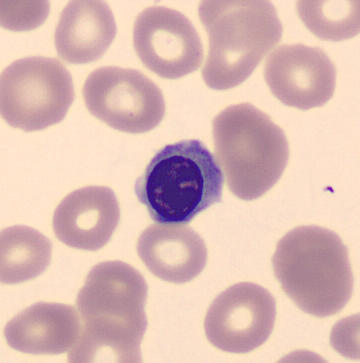

A nucleated red cell on a peripheral blood smear.